Bone marrow aspirate smear: 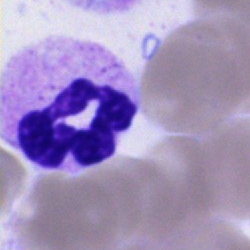 Specimen: bone marrow smear.
Cell: neutrophil (segmented).
Lineage: myeloid.